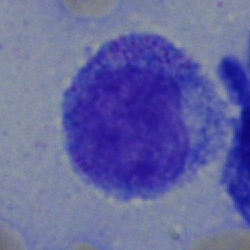

A progranulocyte.